Bone marrow smear.
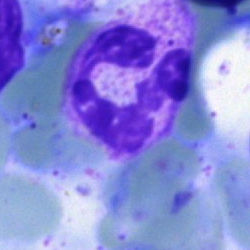
Segmented neutrophil.